Bone marrow smear
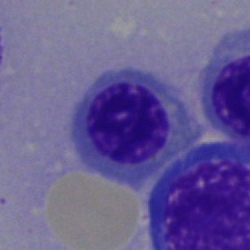

{"cell_type": "nucleated red blood cell", "lineage": "erythroid"}